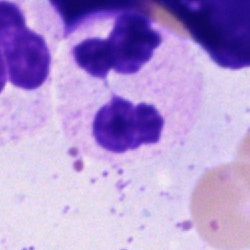
Morphology — neutrophil (segmented).